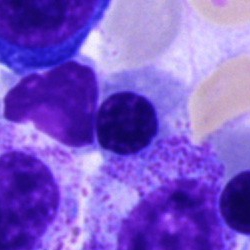 Morphology consistent with a nucleated red cell.